Bone marrow smear — 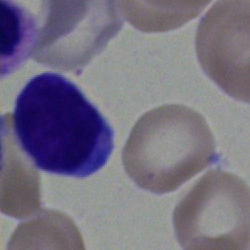
The classification is lymphocyte.